Bone marrow aspirate smear:
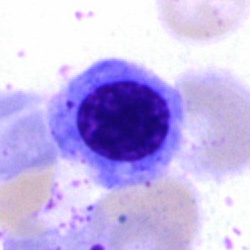

Q: What cell is this?
A: Normoblast.